Bone marrow aspirate smear. MGG-stained
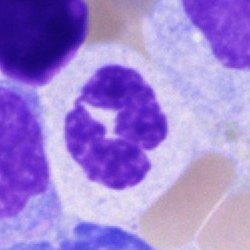 Specimen: bone marrow smear.
Cell type: polymorphonuclear neutrophil.
Lineage: myeloid.